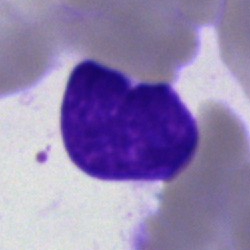
Classification = artifact.